250×250 px. May-Grünwald-Giemsa stain. Bone marrow aspirate smear:
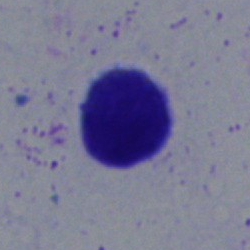
Impression → lymphocyte.